Peripheral blood film
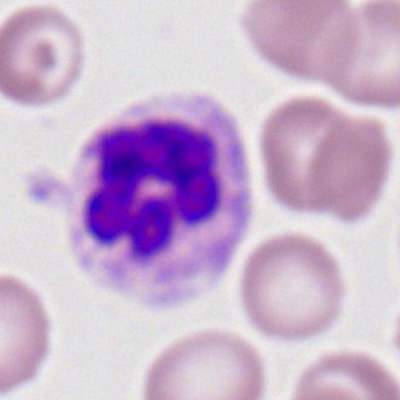A polymorphonuclear neutrophil.